100× oil immersion; Romanowsky-stained; peripheral blood smear: 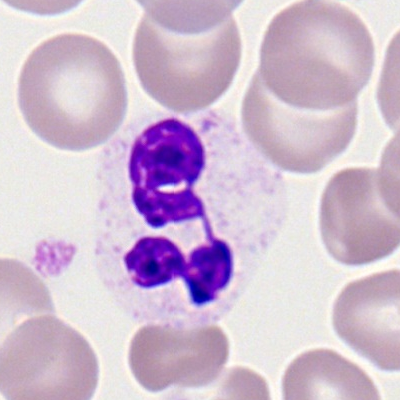 Q: What type of cell is this?
A: This is a polymorphonuclear neutrophil.